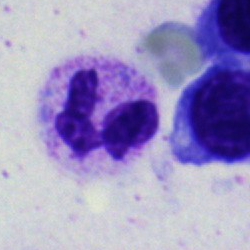{"cell_type": "polymorphonuclear neutrophil", "lineage": "myeloid"}